Bone marrow aspirate smear: 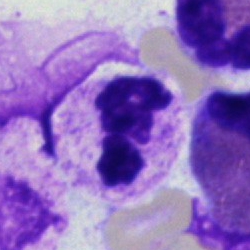

Morphology consistent with a polymorphonuclear neutrophil.